Bone marrow aspirate smear · Pappenheim-stained:
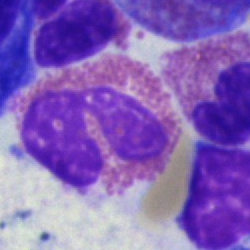

This is an eosinophilic granulocyte.